Bone marrow smear: 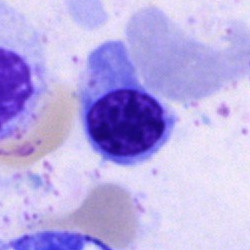

Impression — nucleated red blood cell.